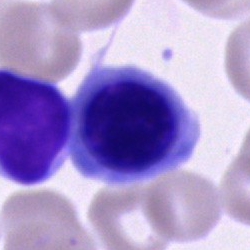Classification = erythroblast.